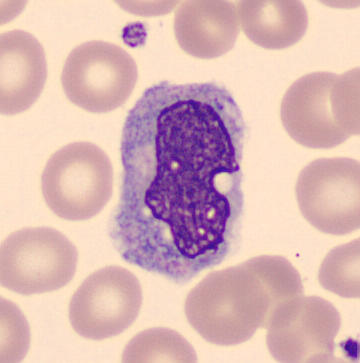 Single-cell crop from a peripheral blood smear: monocyte.